Bone marrow aspirate smear
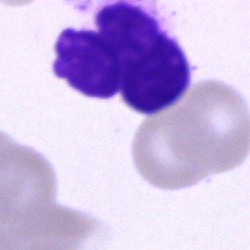Specimen: bone marrow aspirate smear.
Cell: artifact.